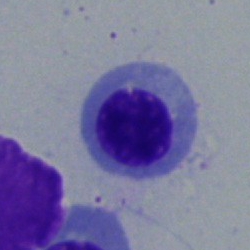 Morphological class: erythroblast.